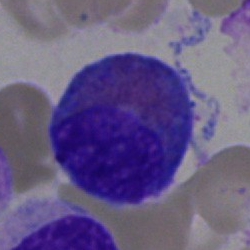

Impression → eosinophilic granulocyte.